Bone marrow smear — 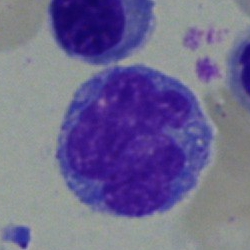 Specimen: bone marrow smear.
Cell type: monocyte.
Lineage: myeloid.